Bone marrow aspirate smear
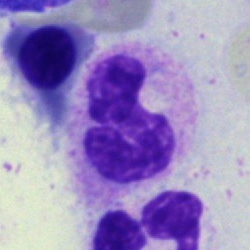
Specimen: bone marrow aspirate smear.
Classification: polymorphonuclear neutrophil.
Lineage: myeloid.